100× objective, oil immersion · peripheral blood film · single-cell crop.
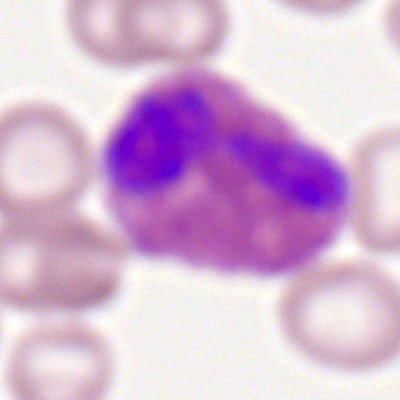 Cell at the center identified as an eosinophilic granulocyte.